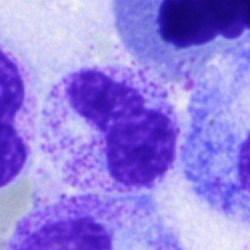

This is a neutrophil (band).